Bone marrow aspirate smear · 250 by 250 pixels · cropped around one cell — 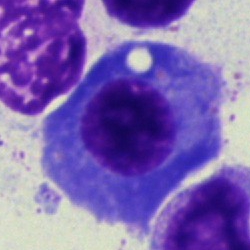

A plasmacyte.